Peripheral blood film:
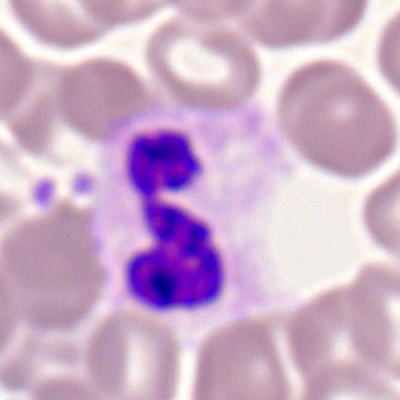 A polymorphonuclear neutrophil.